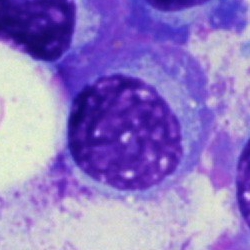

Impression — plasmacyte.